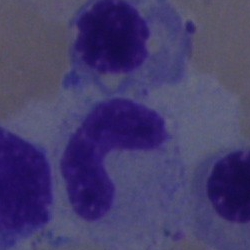

{"cell_type": "neutrophil (band)"}